Bone marrow smear:
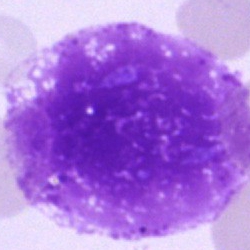

Morphology consistent with an artefact.